Peripheral blood smear. May-Grünwald-Giemsa-stained.
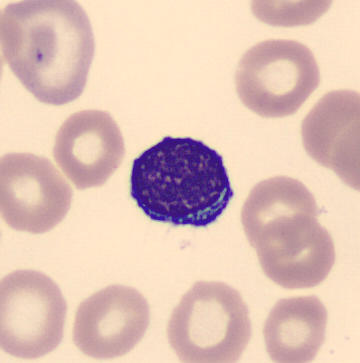Morphology → lymphocyte.